May-Grünwald-Giemsa/Pappenheim stain; bone marrow aspirate smear: 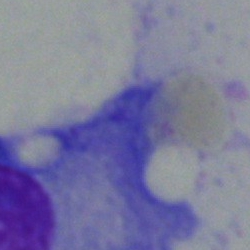Q: What cell is this?
A: Plasmacyte.